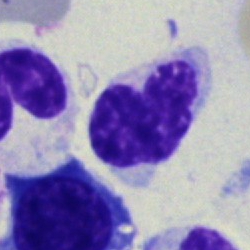
Morphology → myelocyte.